Peripheral blood smear — 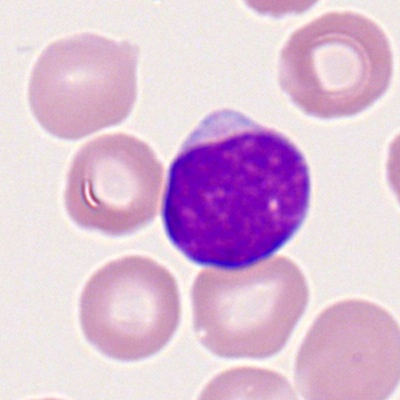
Impression — myeloblast.